Field centered on one cell · bone marrow smear · May-Grünwald-Giemsa/Pappenheim stain:
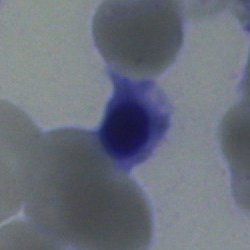{"cell_type": "normoblast", "lineage": "erythroid"}